Bone marrow aspirate smear.
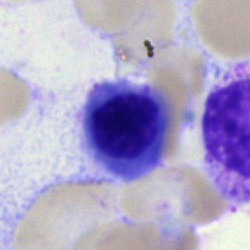 Morphology consistent with a nucleated red cell.